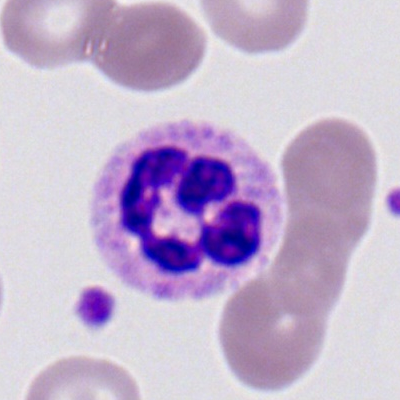
Peripheral blood film, cell at the center — segmented neutrophil.